Brightfield, 40× oil-immersion objective. Bone marrow aspirate smear.
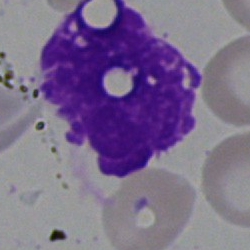

Specimen: bone marrow smear.
Cell: artifact.